40× oil immersion · bone marrow smear — 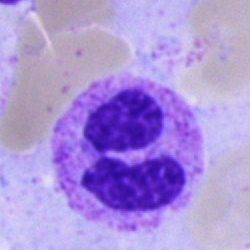Specimen: bone marrow smear.
Classification: segmented neutrophil.
Lineage: myeloid.